Bone marrow aspirate smear:
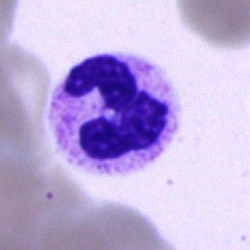Specimen: bone marrow aspirate smear.
Cell: polymorphonuclear neutrophil.
Lineage: myeloid.